Bone marrow aspirate smear — 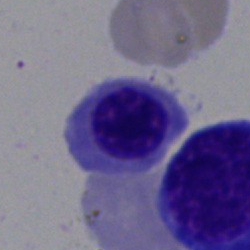

A nucleated red blood cell.